Bone marrow smear.
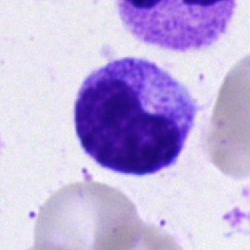

The morphological class is metamyelocyte.